May-Grünwald-Giemsa/Pappenheim stain · brightfield microscopy, 40× oil immersion · bone marrow smear
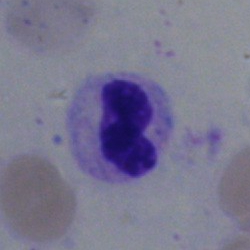

Cell — segmented neutrophil.